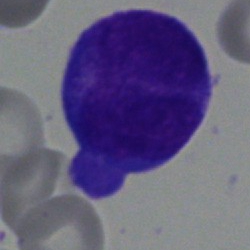Bone marrow smear showing a blast cell.